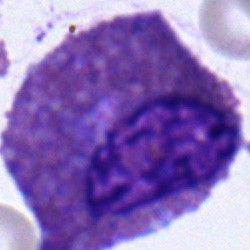

Q: What is shown here?
A: An eosinophilic granulocyte.